Cell of interest centered in the field; bone marrow aspirate smear.
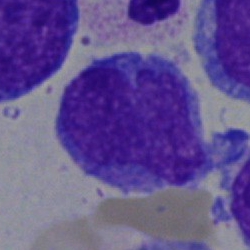
This is a monocyte.